Brightfield, 40× oil-immersion objective. Bone marrow smear. Single-cell crop
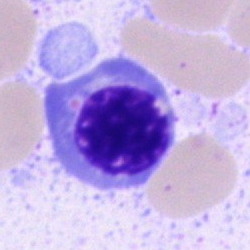 Q: What cell is this?
A: Normoblast.